Peripheral blood film · Romanowsky stain.
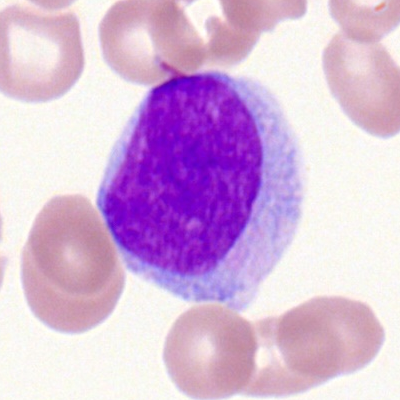 {"cell_type": "myeloid blast", "lineage": "myeloid"}